Bone marrow smear; May-Grünwald-Giemsa/Pappenheim stain; cell of interest centered in the field: 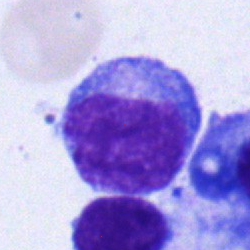

Q: What is the morphological classification of this cell?
A: Plasmacyte.